Bone marrow aspirate smear · 40× objective, oil immersion:
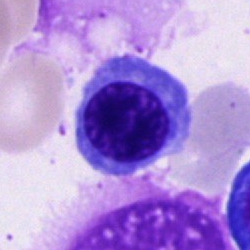 A nucleated red cell.